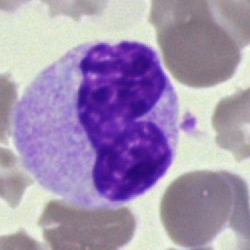
Specimen: bone marrow smear.
Morphological class: band neutrophil.
Lineage: myeloid.